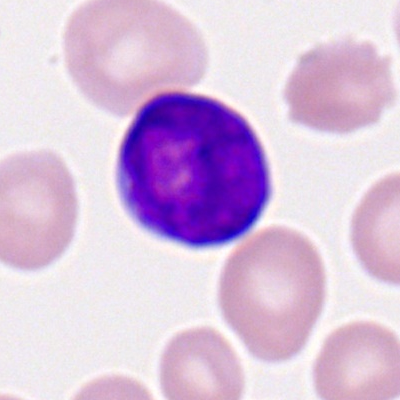

The cell type is myeloid blast.